Bone marrow aspirate smear: 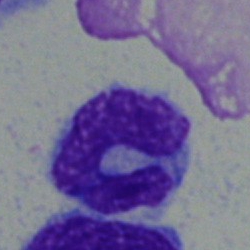

Q: What is shown here?
A: Monocyte.